250 by 250 pixels · bone marrow smear · May-Grünwald-Giemsa/Pappenheim stain: 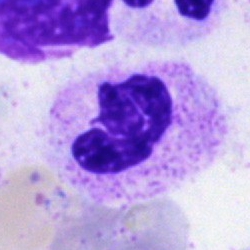
Q: What is the morphological classification of this cell?
A: It is a polymorphonuclear neutrophil.